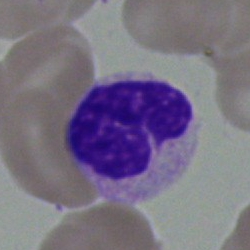
Q: Which cell type is shown here?
A: It is a band neutrophil.